Peripheral blood film:
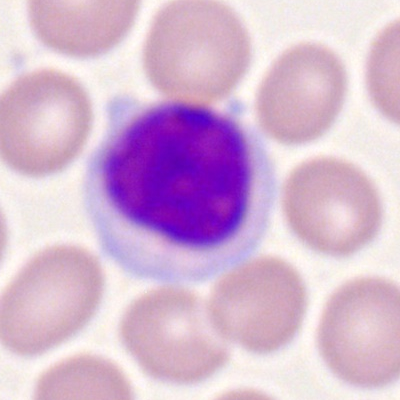Specimen: peripheral blood film.
Cell type: typical lymphocyte.
Lineage: lymphoid.